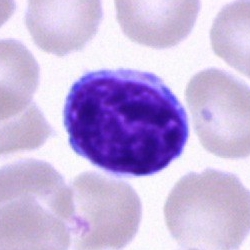 Morphological class = lymphocyte.